Bone marrow aspirate smear — 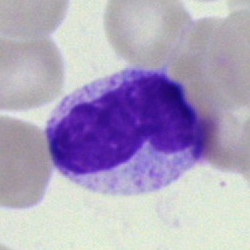
The morphological class is artefact.